250×250. Bone marrow aspirate smear: 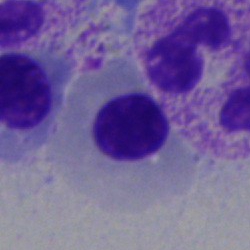
The morphological class is nucleated red blood cell.